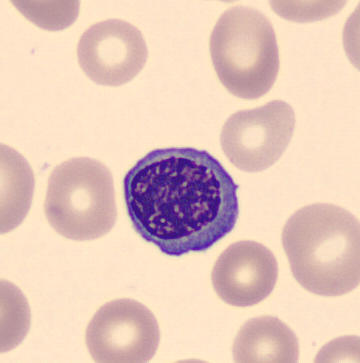

Q: Which cell type is shown here?
A: A nucleated red blood cell.